Bone marrow aspirate smear. 250 by 250 pixels — 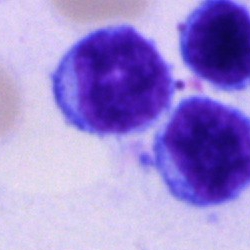
Specimen: bone marrow smear.
Classification: lymphocyte.
Lineage: lymphoid.